Field centered on one cell. Bone marrow aspirate smear. 250 by 250 pixels: 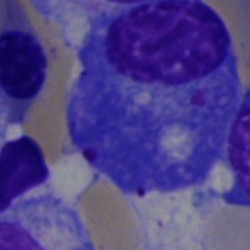{"cell_type": "plasmacyte"}